Bone marrow smear:
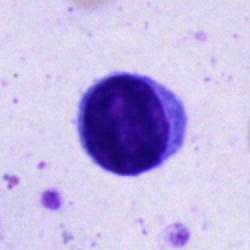
Classification = lymphocyte.